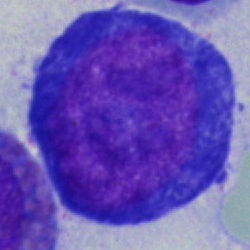
Specimen: bone marrow smear.
Morphological class: proerythroblast.
Lineage: erythroid.